Peripheral blood smear.
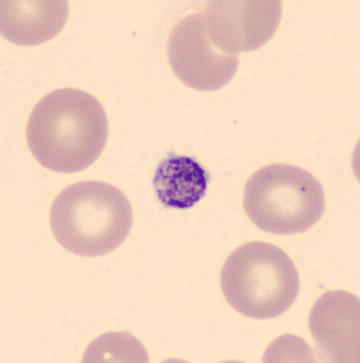 Q: What is shown here?
A: Platelet (thrombocyte).